Bone marrow smear · cell of interest centered in the field:
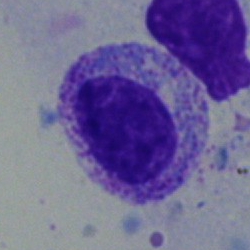

Q: What is the morphological classification of this cell?
A: This is a myelocyte.